Bone marrow aspirate smear · 250×250 px — 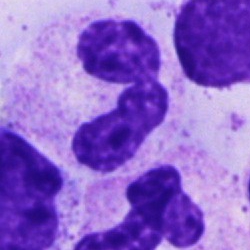Q: Which cell type is shown here?
A: It is a segmented neutrophil.